Cell of interest centered in the field. Bone marrow aspirate smear.
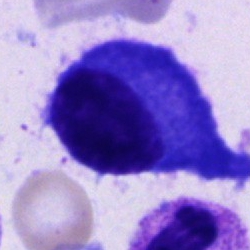Morphology consistent with a plasma cell.